Bone marrow aspirate smear. 40× objective, oil immersion.
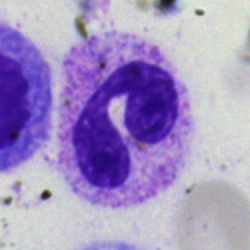Segmented neutrophil.